May-Grünwald-Giemsa stain. Bone marrow smear:
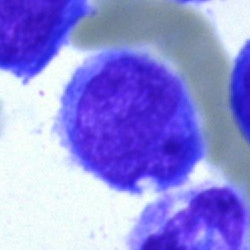

Blast.